Bone marrow aspirate smear; 40× objective, oil immersion — 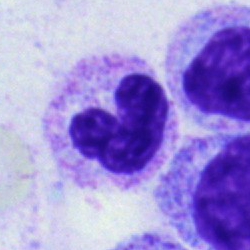 Impression → stab cell.